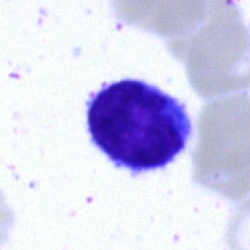 Impression — lymphocyte.